40× objective, oil immersion. Bone marrow aspirate smear. 250×250: 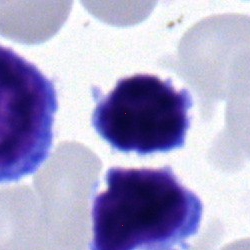Classification = lymphocyte.